Image size 250×250; bone marrow smear:
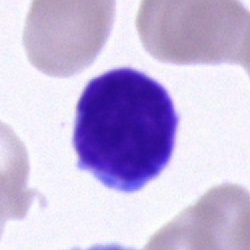
Showing a lymphocyte.